Bone marrow smear. 250×250: 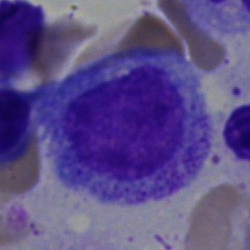

Specimen: bone marrow aspirate smear.
Cell: promyelocyte.
Lineage: myeloid.